Bone marrow aspirate smear · 250×250
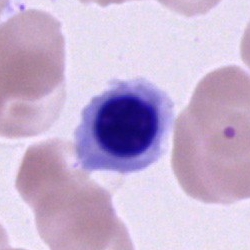{"cell_type": "nucleated red cell", "lineage": "erythroid"}